Bone marrow aspirate smear. Field centered on one cell. MGG-stained:
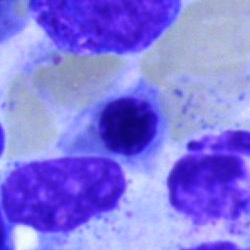 This is a normoblast.